Bone marrow aspirate smear · field centered on one cell — 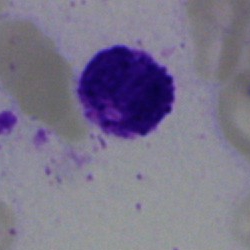{"cell_type": "basophilic granulocyte", "lineage": "myeloid"}